Bone marrow aspirate smear. Field centered on one cell. 40× objective, oil immersion: 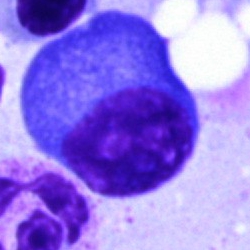The cell is plasmacyte.